Bone marrow aspirate smear — 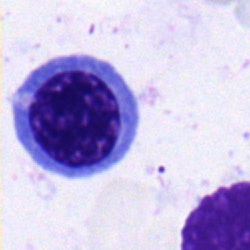
Classification — nucleated red blood cell.